Bone marrow aspirate smear; brightfield microscopy, 40× oil immersion: 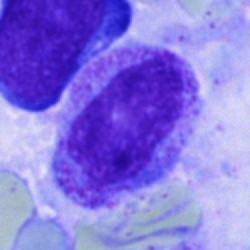

Myelocyte.